Bone marrow aspirate smear; brightfield microscopy, 40× oil immersion; cropped around one cell.
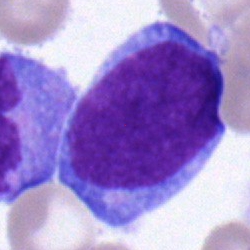
The cell is blast.